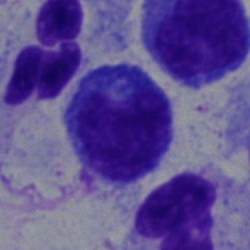Classification: lymphocyte.